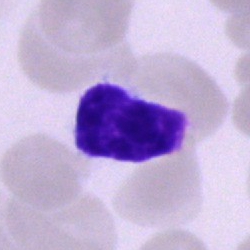

Showing a lymphocyte.